360 by 363 pixels · peripheral blood smear
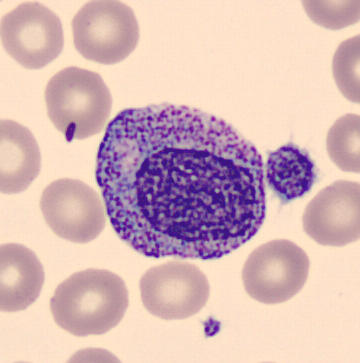 Q: Identify the cell.
A: This is a myelocyte.